Bone marrow smear.
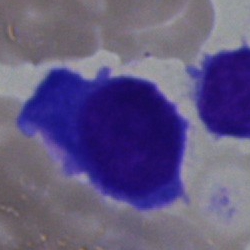Impression → plasmacyte.